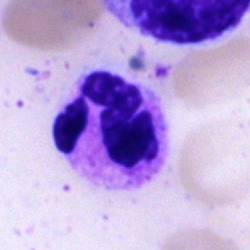

Cell at the center identified as a segmented neutrophil.